May-Grünwald-Giemsa stain. Bone marrow smear. Cell of interest centered in the field: 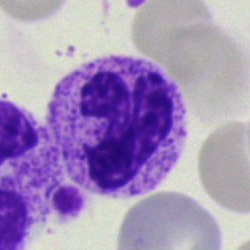
{"cell_type": "polymorphonuclear neutrophil", "lineage": "myeloid"}